Cell of interest centered in the field; peripheral blood smear:
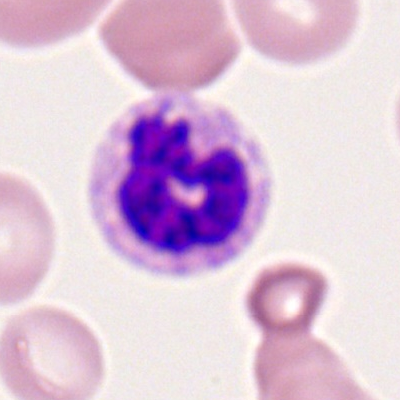{"cell_type": "polymorphonuclear neutrophil", "lineage": "myeloid"}